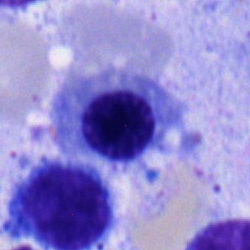

Bone marrow aspirate smear, cell at the center — normoblast.